Bone marrow aspirate smear
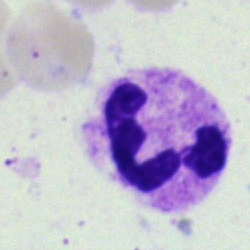 Specimen: bone marrow smear.
Cell type: segmented neutrophil.